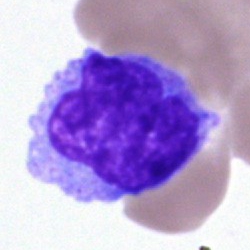 Morphology consistent with a monocyte.